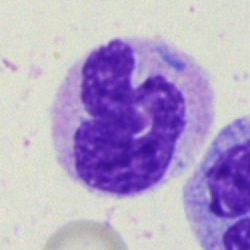

Cell — segmented neutrophil.